250×250 px · bone marrow aspirate smear · MGG-stained — 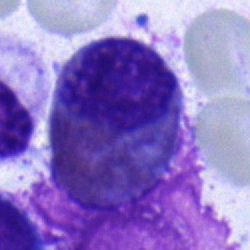 Showing an eosinophil.